Bone marrow smear
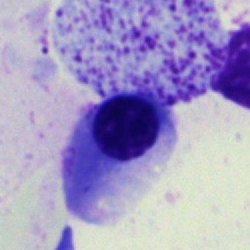The cell type is nucleated red blood cell.